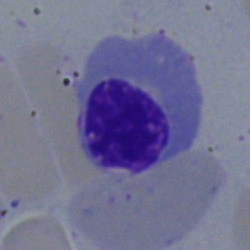
Bone marrow aspirate smear, cell at the center — nucleated red blood cell.